Bone marrow aspirate smear · cropped around one cell — 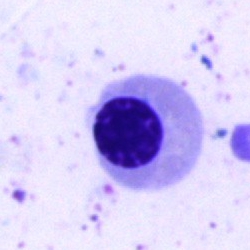

Q: Which cell type is shown here?
A: Erythroblast.